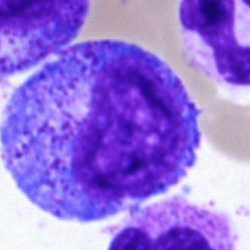
Morphology consistent with a progranulocyte.